Bone marrow aspirate smear:
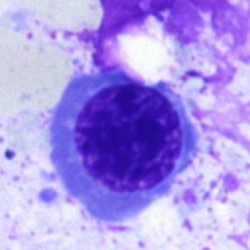 Morphological class — basophil.